Bone marrow smear. Brightfield, 40× oil-immersion objective:
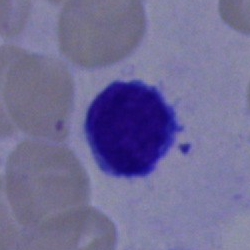Specimen: bone marrow smear.
Morphological class: lymphocyte.